Peripheral blood smear.
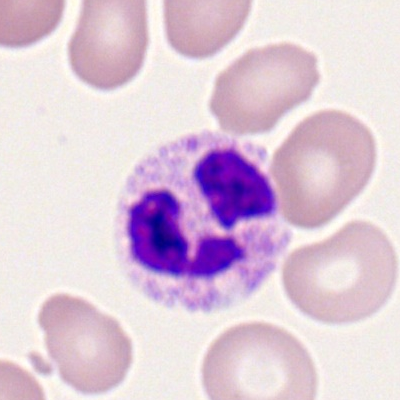Specimen: peripheral blood smear.
Classification: segmented neutrophil.